Bone marrow aspirate smear: 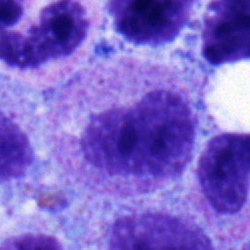 Classification = metamyelocyte.